Peripheral blood film. 100× objective, oil immersion. 400×400.
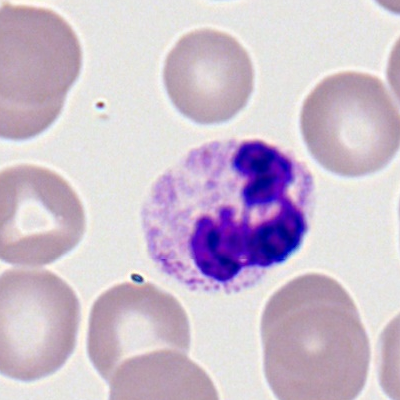
Specimen: peripheral blood film.
Morphological class: neutrophil (segmented).
Lineage: myeloid.